Peripheral blood smear — 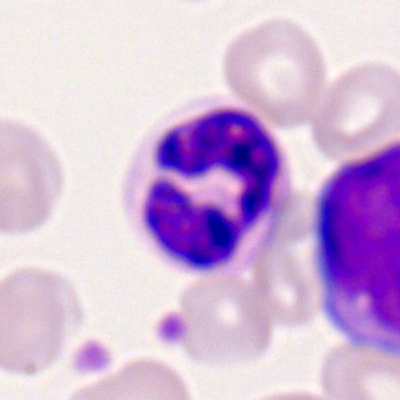
Specimen: peripheral blood smear.
Cell type: neutrophil (segmented).